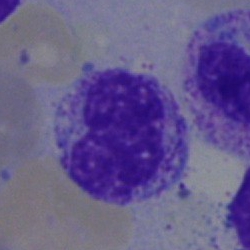 Q: What is the morphological classification of this cell?
A: It is a metamyelocyte.